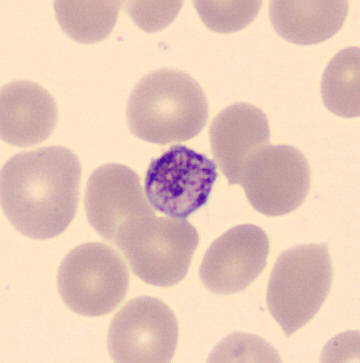
Peripheral blood film. May Grünwald-Giemsa stain. Morphological class — platelet.